250×250. Bone marrow aspirate smear:
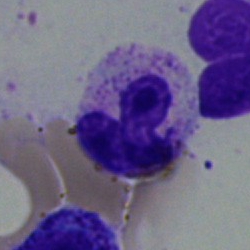
The classification is polymorphonuclear neutrophil.